Peripheral blood smear: 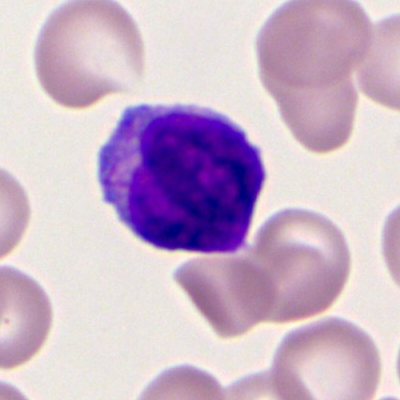Impression — myeloblast.